Bone marrow smear — 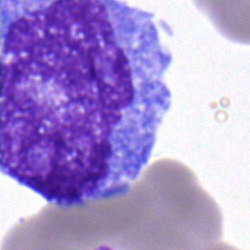Showing a progranulocyte.